Bone marrow aspirate smear: 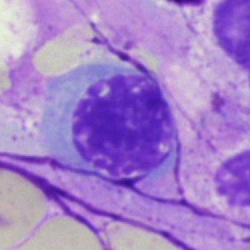Showing a nucleated red blood cell.